Brightfield microscopy, 40× oil immersion; bone marrow smear; Pappenheim-stained: 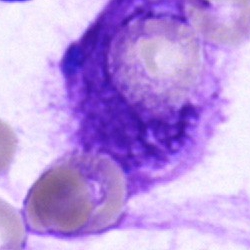
Specimen: bone marrow aspirate smear.
Morphological class: unidentifiable cell.